Bone marrow smear — 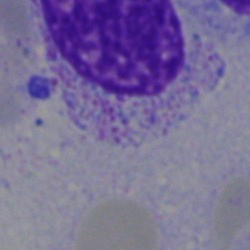

Q: What is shown here?
A: An artefact.